Bone marrow aspirate smear
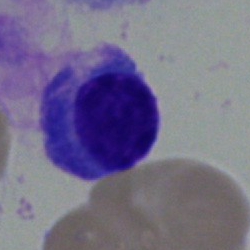

Plasma cell.